Bone marrow smear · 40× objective, oil immersion — 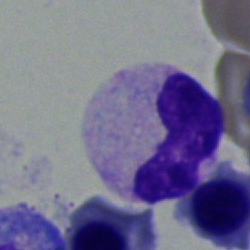 {"cell_type": "neutrophil (segmented)", "lineage": "myeloid"}